Bone marrow aspirate smear. May-Grünwald-Giemsa/Pappenheim stain:
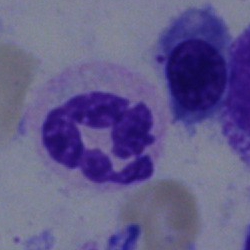 {"cell_type": "neutrophil (segmented)", "lineage": "myeloid"}